Bone marrow aspirate smear.
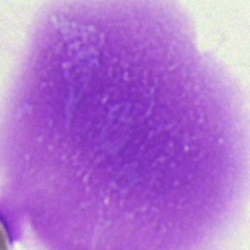
Specimen: bone marrow smear.
Morphological class: artifact.